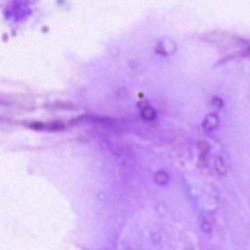

Morphology → artefact.